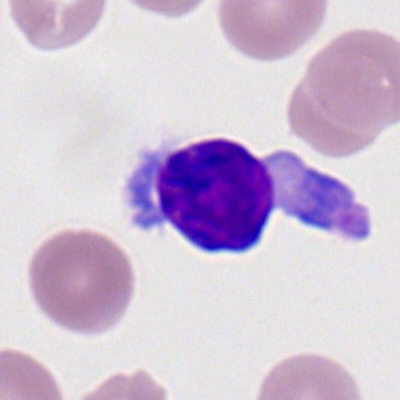
Classification = lymphocyte.